Bone marrow aspirate smear. 40× oil immersion — 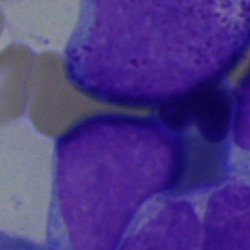Morphology consistent with a blast.